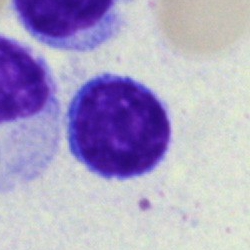

Q: Identify the cell.
A: This is a lymphocyte.